Bone marrow aspirate smear
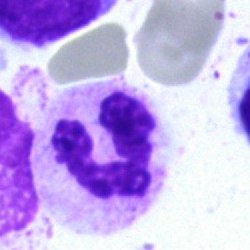The cell type is segmented neutrophil.